Peripheral blood film; Romanowsky stain.
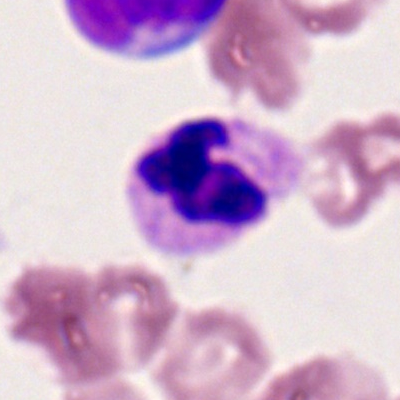 Cell at the center identified as a segmented neutrophil.